Bone marrow smear; 40× oil immersion — 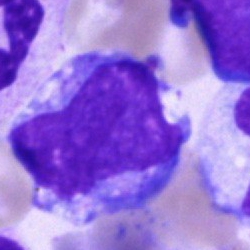Impression → blast.